Bone marrow aspirate smear: 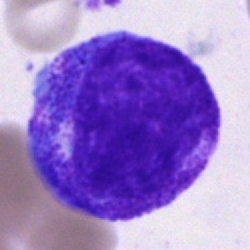

Morphology consistent with a promyelocyte.